Bone marrow aspirate smear — 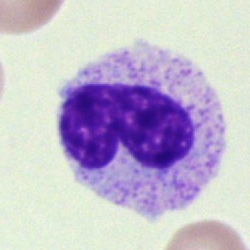

Classification: metamyelocyte.